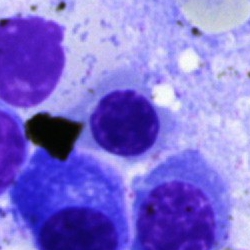
Bone marrow smear showing a nucleated red blood cell.